Bone marrow smear; 250×250 px: 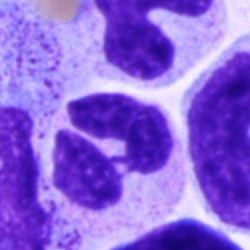

Cell: neutrophil (segmented).